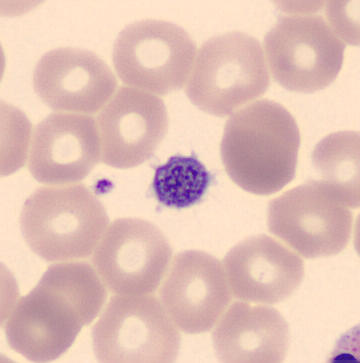

This is a platelet.

Image: Peripheral blood smear.